Bone marrow smear.
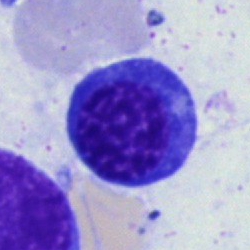
The cell shown is an erythroblast.